Bone marrow aspirate smear; brightfield, 40× oil-immersion objective: 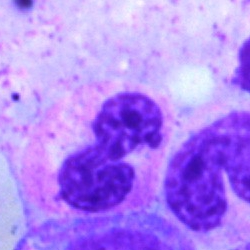

A neutrophil (segmented).